250×250 · bone marrow smear
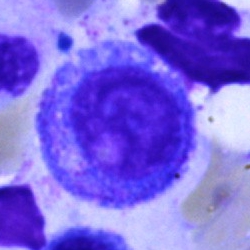

Showing a progranulocyte.